Bone marrow aspirate smear: 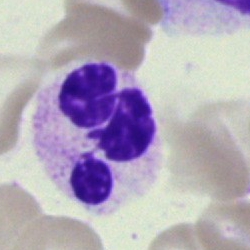Neutrophil (segmented).